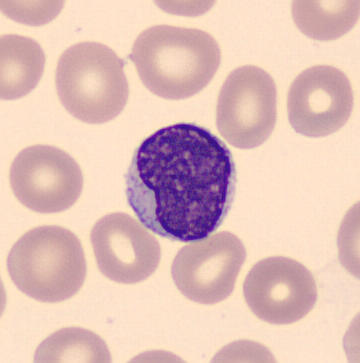Cell: lymphocyte.